Bone marrow smear.
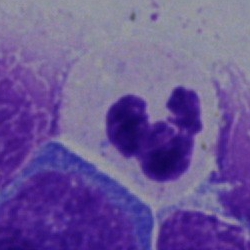
Cell type — polymorphonuclear neutrophil.